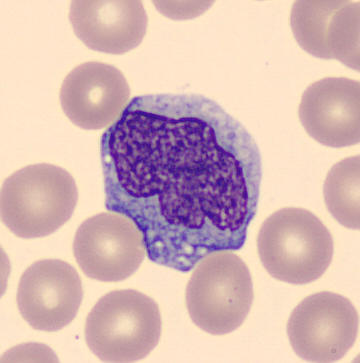
360 by 363 pixels. Imaged on a CellaVision DM96 analyser.
Specimen: peripheral blood film.
Morphological class: monocyte.
Lineage: myeloid.